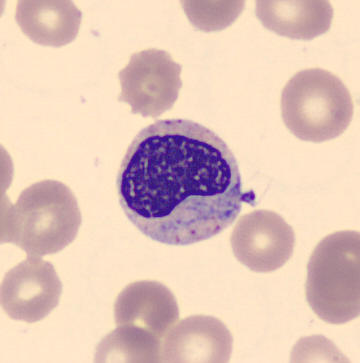Acquisition: Peripheral blood film.

Cell — metamyelocyte.